Bone marrow aspirate smear
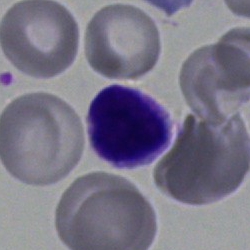

Cell at the center identified as a lymphocyte.